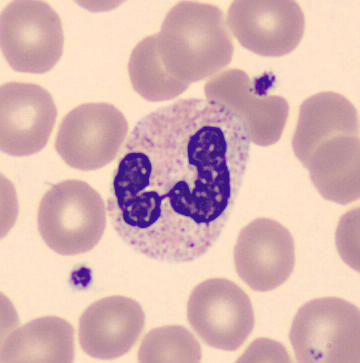Q: What is the morphological classification of this cell?
A: Segmented neutrophil.

Preparation: Peripheral blood smear.